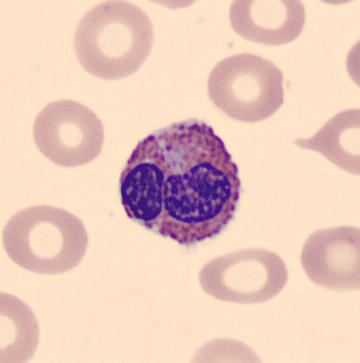

Acquisition: Peripheral blood film · MGG-stained · imaged on a CellaVision DM96 analyser. Cell type = eosinophilic granulocyte.